Bone marrow aspirate smear; 250×250 px
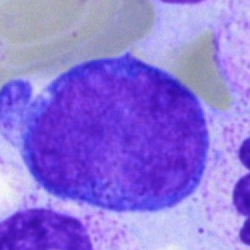

Showing a blast cell.